Pappenheim-stained; bone marrow smear — 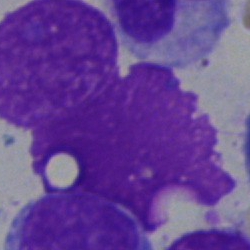Morphology → artifact.